Bone marrow aspirate smear; MGG-stained:
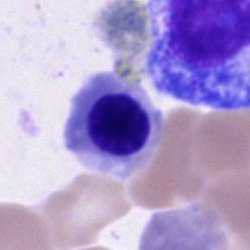

Showing a nucleated red cell.